May-Grünwald-Giemsa stain. Bone marrow aspirate smear: 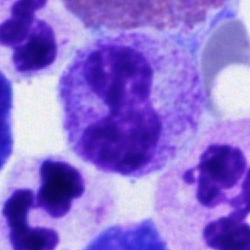Specimen: bone marrow aspirate smear.
Classification: polymorphonuclear neutrophil.
Lineage: myeloid.